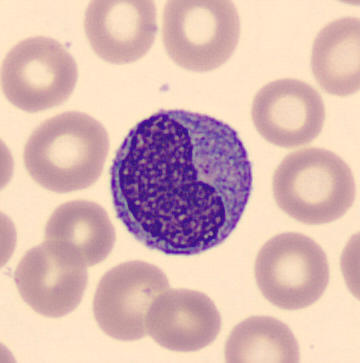
Q: What type of cell is this?
A: It is a monocyte.